Peripheral blood smear:
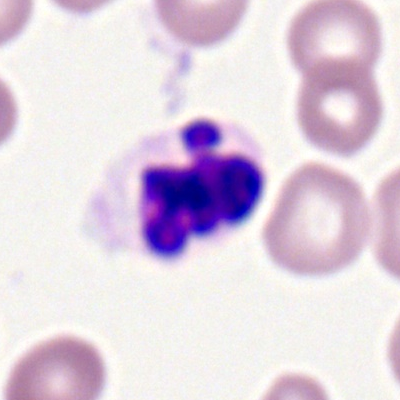 {"cell_type": "segmented neutrophil", "lineage": "myeloid"}